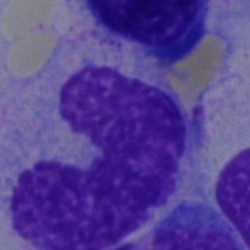Cell — artefact.